Bone marrow smear:
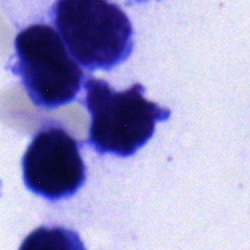
Q: What is shown here?
A: This is a lymphocyte.